Cell of interest centered in the field · MGG-stained · bone marrow aspirate smear:
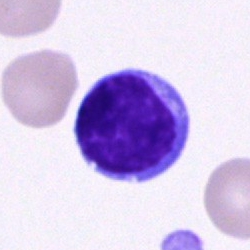
Morphological class = lymphocyte.